250×250 px · bone marrow aspirate smear · MGG-stained: 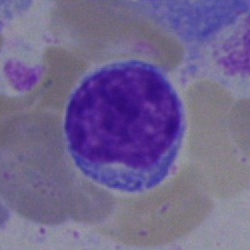{"cell_type": "lymphocyte"}